40× objective, oil immersion · Pappenheim-stained · bone marrow aspirate smear
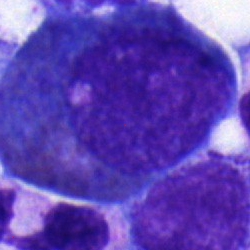Showing an eosinophilic granulocyte.